Cell of interest centered in the field. MGG-stained. Bone marrow smear: 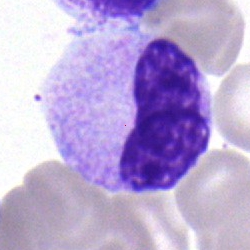

Showing a metamyelocyte.